Bone marrow aspirate smear. 250×250 px. Field centered on one cell.
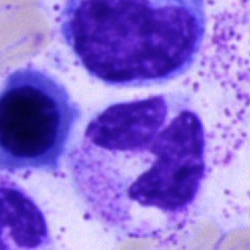 Impression — segmented neutrophil.